400×400. Peripheral blood film.
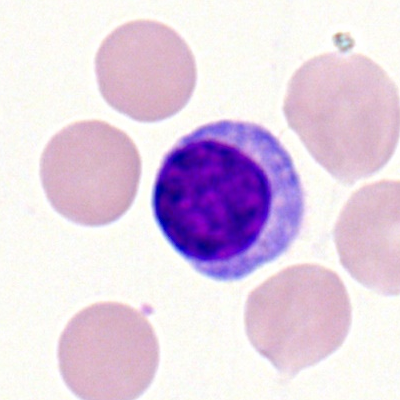

A lymphocyte.